Bone marrow aspirate smear
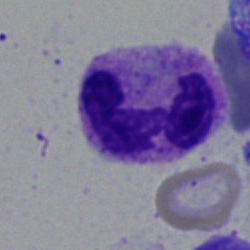Morphological class = band neutrophil.